Peripheral blood film:
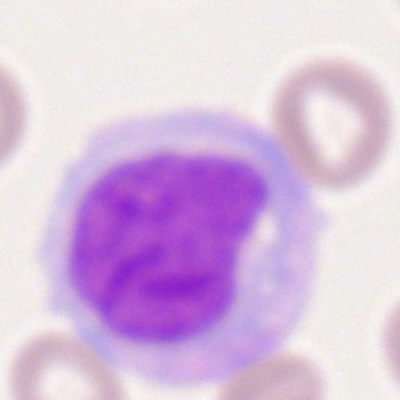 The cell shown is a monocyte.